Bone marrow aspirate smear — 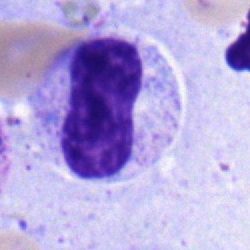
Specimen: bone marrow smear.
Morphological class: stab cell.
Lineage: myeloid.